Bone marrow aspirate smear: 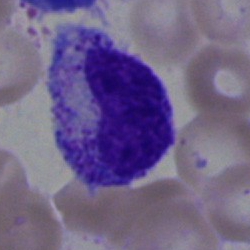 The classification is metamyelocyte.